100× objective, oil immersion. Peripheral blood smear — 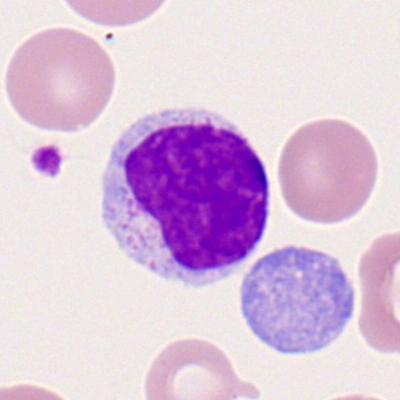

Classification = lymphocyte.